Romanowsky-stained; peripheral blood smear; cropped around one cell — 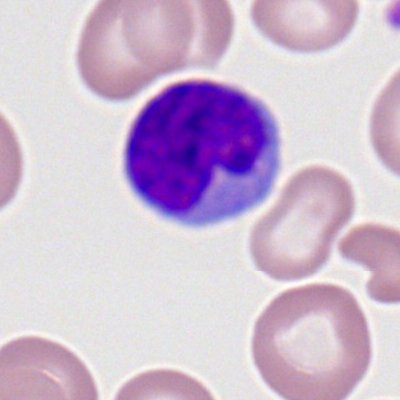

Morphological class = lymphocyte.